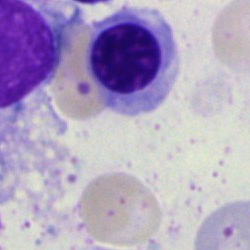

Q: Which cell type is shown here?
A: An erythroblast.